Bone marrow smear — 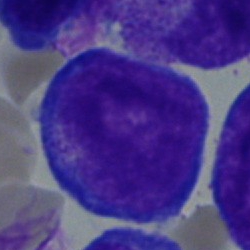 Cell — blast cell.